MGG-stained · bone marrow aspirate smear · cell of interest centered in the field: 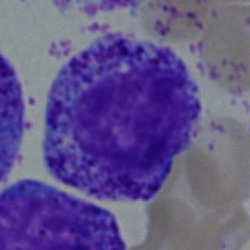
Cell at the center identified as a myelocyte.